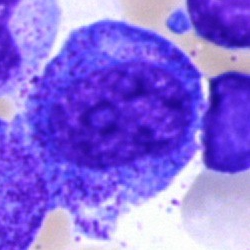 Q: What cell is this?
A: It is a promyelocyte.